Bone marrow smear — 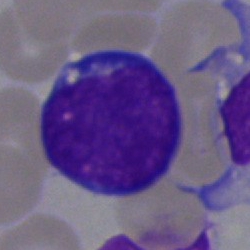Morphological class — blast.